Bone marrow aspirate smear; single-cell crop:
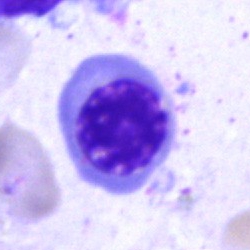

Cell = nucleated red cell.